250 by 250 pixels. Bone marrow aspirate smear — 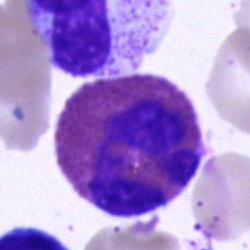
Q: What is shown here?
A: This is an eosinophil.